Bone marrow aspirate smear · Pappenheim-stained: 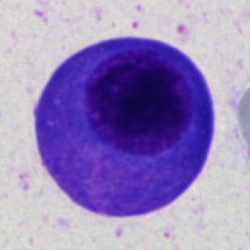Classification — plasmacyte.